Cropped around one cell. Bone marrow smear. 250×250:
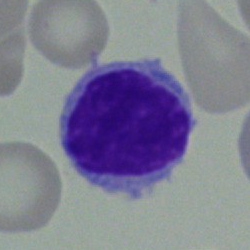{"cell_type": "lymphocyte"}